Bone marrow smear:
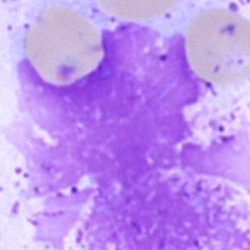Cell: artifact.